Brightfield, 40× oil-immersion objective. Bone marrow smear: 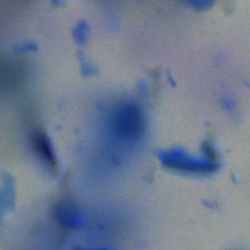
Morphology consistent with an artifact.